Bone marrow aspirate smear:
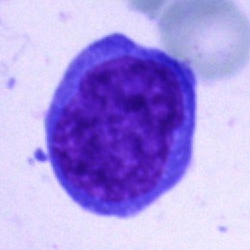 Blast cell.